Bone marrow aspirate smear:
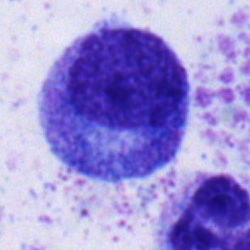

The cell shown is a myelocyte.